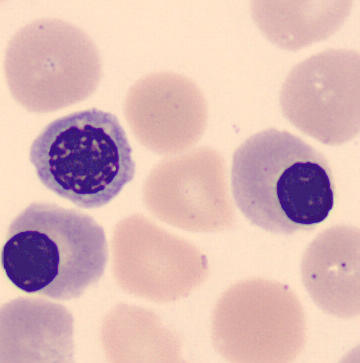 Q: Which cell type is shown here?
A: A nucleated red cell.